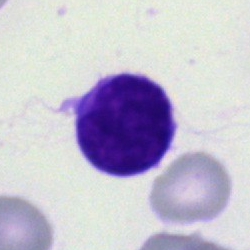 Single-cell crop from a bone marrow smear: lymphocyte.